Peripheral blood smear.
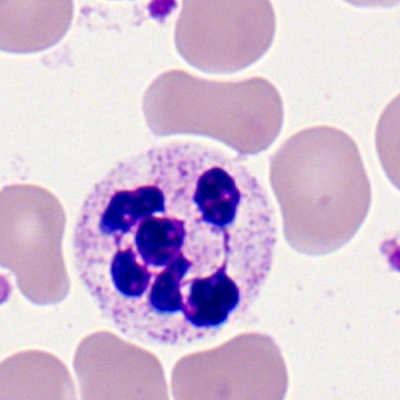 The cell is polymorphonuclear neutrophil.